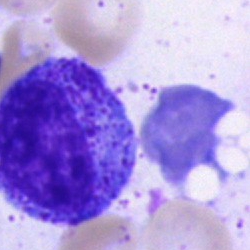
The classification is promyelocyte.